Bone marrow aspirate smear.
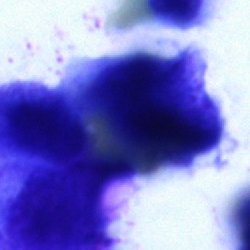
Morphological class = artefact.